Bone marrow smear.
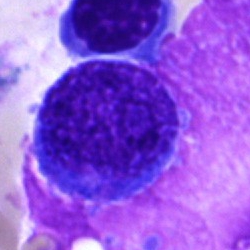 Q: What is the morphological classification of this cell?
A: It is a blast.